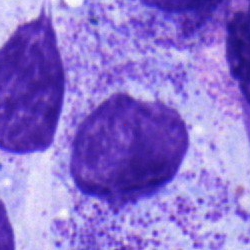Morphology consistent with a myelocyte.